Single-cell crop. Bone marrow aspirate smear — 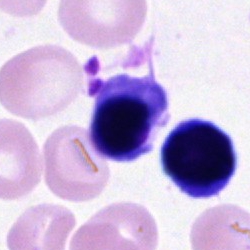A nucleated red cell.